Bone marrow smear; May-Grünwald-Giemsa/Pappenheim stain
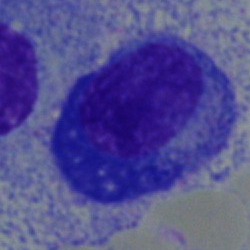Showing a plasma cell.